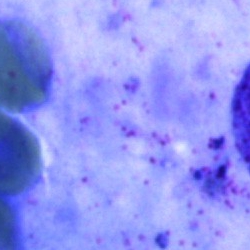

Morphological class = artefact.